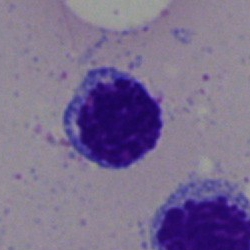 Cell type = lymphocyte.